Brightfield, 100× oil-immersion objective · peripheral blood film · cell of interest centered in the field.
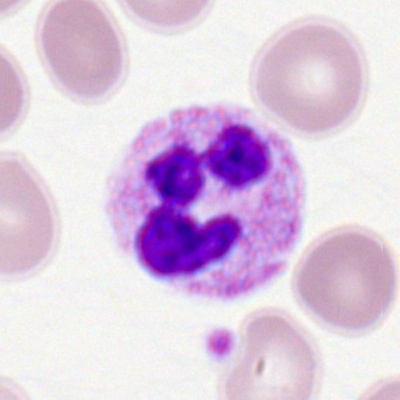 This is a neutrophil (segmented).